May-Grünwald-Giemsa stain · bone marrow smear · cropped around one cell:
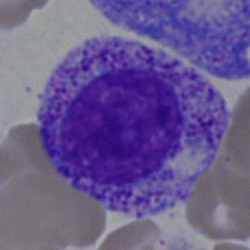
Specimen: bone marrow smear.
Cell type: myelocyte.
Lineage: myeloid.